Bone marrow smear; Pappenheim-stained.
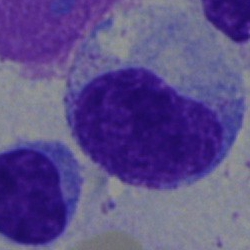
A myelocyte.